Peripheral blood smear.
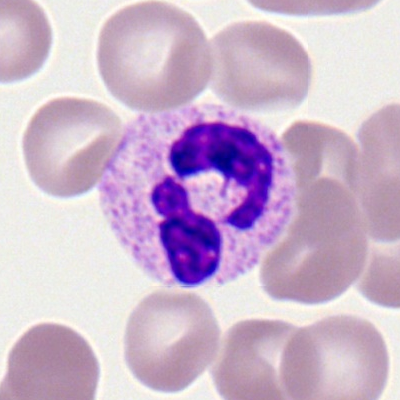

{"cell_type": "neutrophil (segmented)", "lineage": "myeloid"}